Peripheral blood smear — 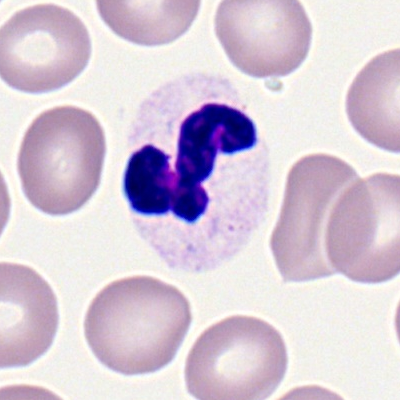 Classification = polymorphonuclear neutrophil.